Bone marrow aspirate smear: 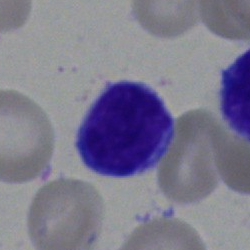

Q: What is the morphological classification of this cell?
A: A lymphocyte.